Bone marrow aspirate smear:
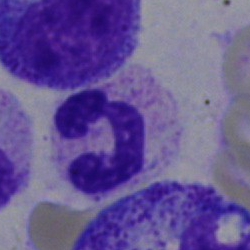 Specimen: bone marrow smear.
Cell type: segmented neutrophil.
Lineage: myeloid.